Bone marrow smear. Image size 250×250. Pappenheim-stained — 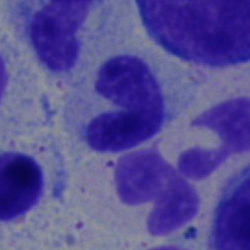The cell type is neutrophil (band).